Bone marrow smear
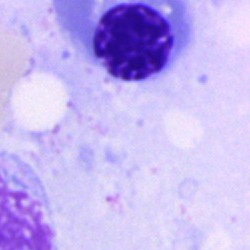Showing an erythroblast.